May-Grünwald-Giemsa stain; bone marrow smear: 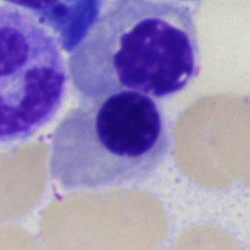

A nucleated red cell.